MGG-stained · bone marrow aspirate smear · 250×250: 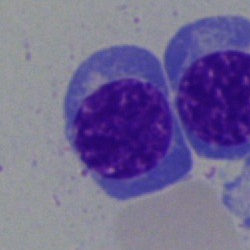The cell shown is a normoblast.